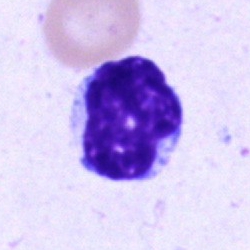
Bone marrow aspirate smear, cell at the center — lymphocyte.